Romanowsky stain · peripheral blood smear.
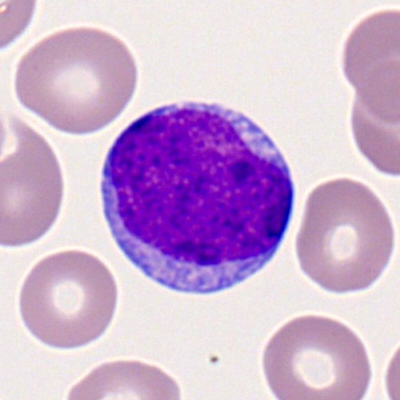 Morphology consistent with a myeloid blast.